Bone marrow aspirate smear:
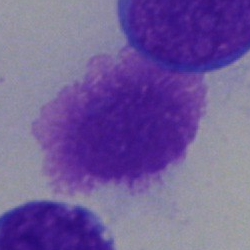

Q: What is shown here?
A: Artifact.